Bone marrow smear.
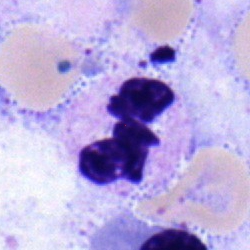

Specimen: bone marrow aspirate smear.
Classification: neutrophil (segmented).
Lineage: myeloid.